Brightfield microscopy, 40× oil immersion · bone marrow smear · cropped around one cell — 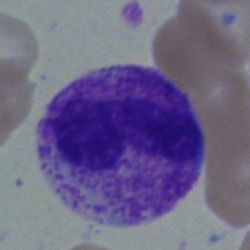Specimen: bone marrow aspirate smear.
Classification: band neutrophil.
Lineage: myeloid.